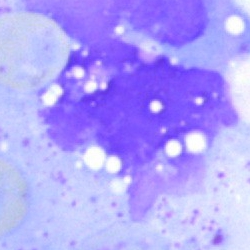
Cell at the center identified as an artifact.